400×400. Romanowsky-stained. Peripheral blood film: 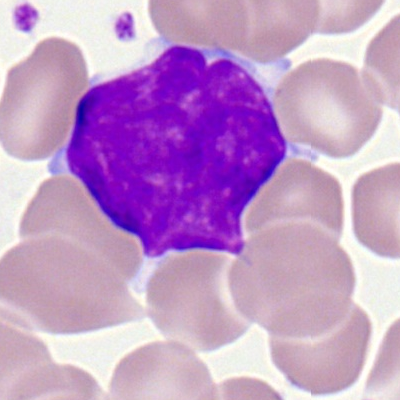
Classification = lymphocyte (atypical).